Bone marrow aspirate smear:
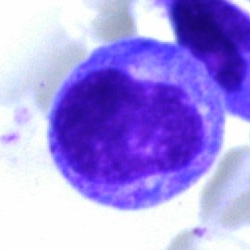
The cell shown is a promyelocyte.